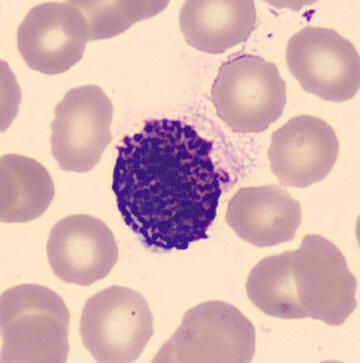
Preparation: Peripheral blood film. Field centered on one cell. 360×363.

This is a basophil.